Bone marrow aspirate smear:
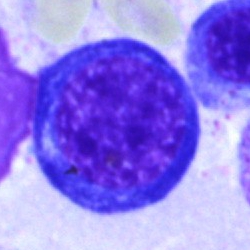
Showing a nucleated red blood cell.